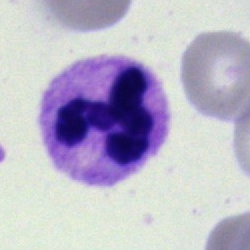 The morphological class is segmented neutrophil.